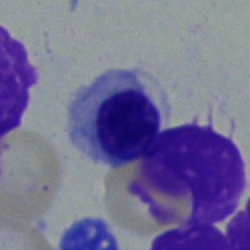

The cell type is normoblast.